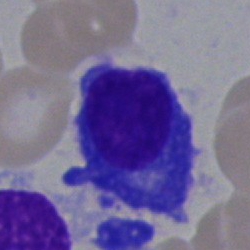Morphology consistent with a plasmacyte.